Peripheral blood smear · single-cell crop.
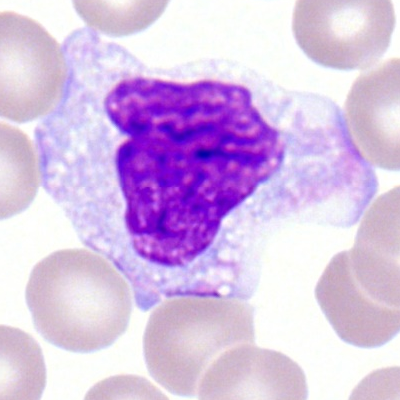 Impression → monocyte.